Bone marrow smear. Brightfield microscopy, 40× oil immersion — 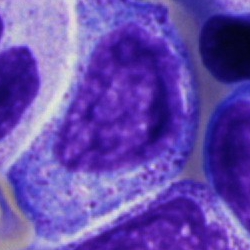 Impression → myelocyte.